Bone marrow smear
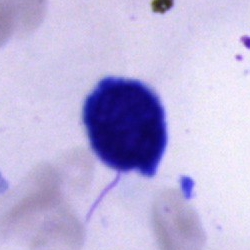

Morphology consistent with an artefact.